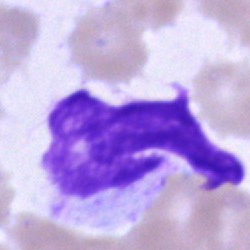 Cell at the center identified as an artifact.